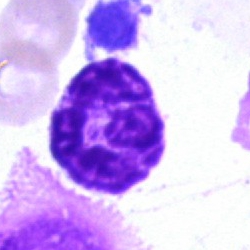
Morphological class: polymorphonuclear neutrophil.